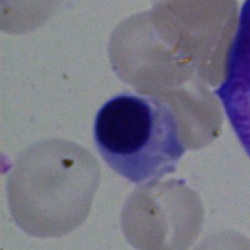
A nucleated red blood cell.